Bone marrow smear.
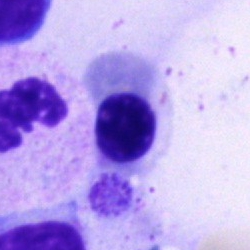Q: What is the morphological classification of this cell?
A: It is a nucleated red blood cell.